Cropped around one cell; bone marrow smear; 250×250 px: 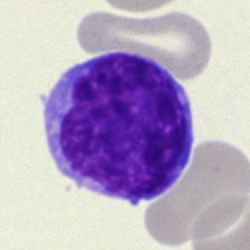This is a blast.